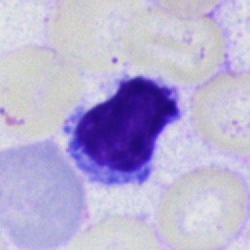 Q: Which cell type is shown here?
A: Lymphocyte.